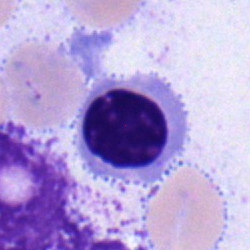
Normoblast.